Bone marrow smear · 40× oil immersion:
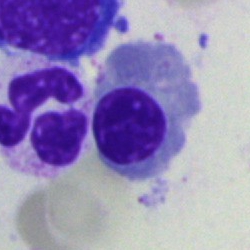 A nucleated red blood cell.